Bone marrow smear: 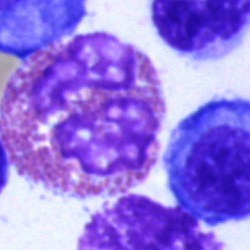

Cell at the center identified as an eosinophilic granulocyte.